Bone marrow aspirate smear.
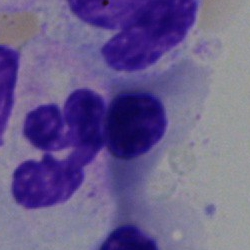 This is a nucleated red cell.